Bone marrow smear.
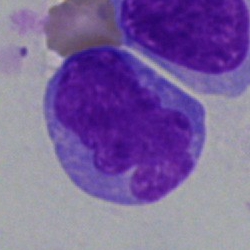

Cell type = blast.